Bone marrow smear.
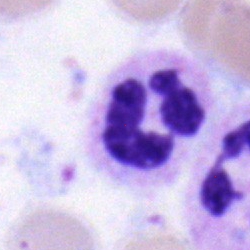A polymorphonuclear neutrophil.